Bone marrow aspirate smear: 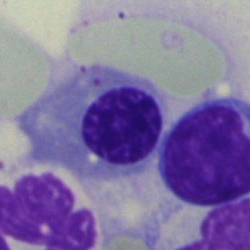 Specimen: bone marrow smear.
Morphological class: normoblast.
Lineage: erythroid.